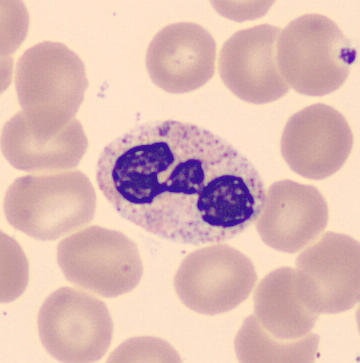Acquisition: Peripheral blood film.
{"cell_type": "neutrophil (segmented)", "lineage": "myeloid"}